Peripheral blood film
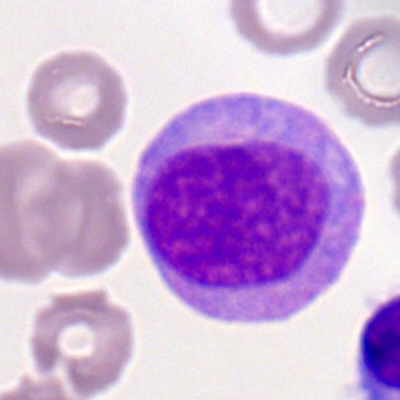

Morphology consistent with a monocyte.